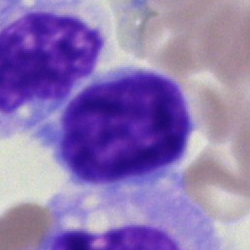

Lymphocyte.